Bone marrow smear; MGG-stained; brightfield microscopy, 40× oil immersion:
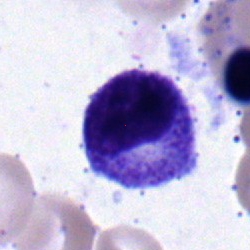The cell type is myelocyte.